Bone marrow aspirate smear — 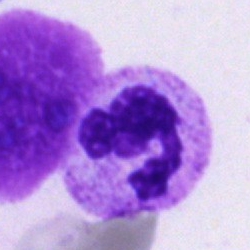
This is a polymorphonuclear neutrophil.